Bone marrow smear: 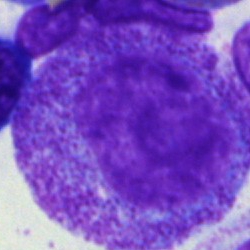 Q: What is shown here?
A: Promyelocyte.